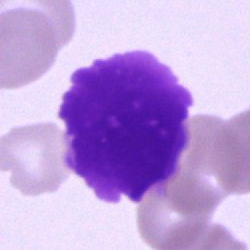 Bone marrow smear showing an artefact.